Pappenheim-stained. Bone marrow aspirate smear.
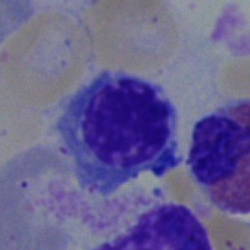
Cell: erythroblast.